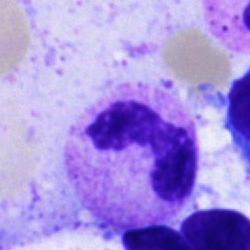Impression — segmented neutrophil.